Bone marrow smear:
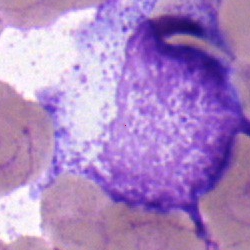 Specimen: bone marrow smear.
Cell type: myelocyte.
Lineage: myeloid.